Bone marrow aspirate smear — 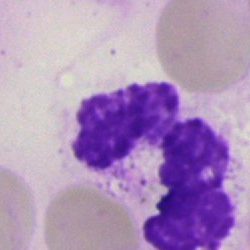
The cell shown is an artifact.